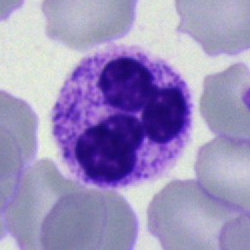

Bone marrow aspirate smear, cell at the center — polymorphonuclear neutrophil.